250×250; bone marrow smear — 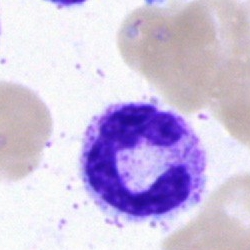
Cell type — neutrophil (segmented).